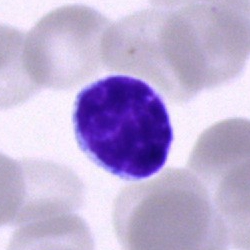 Showing a lymphocyte.